Bone marrow aspirate smear: 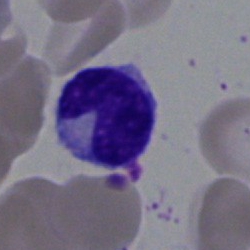Morphology → neutrophil (band).